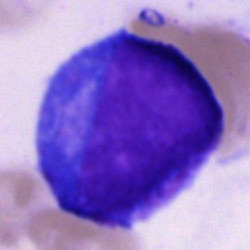Classification — blast.